Image size 250×250; bone marrow aspirate smear.
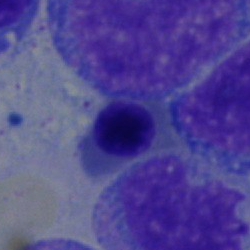

Morphological class: nucleated red cell.